Bone marrow aspirate smear — 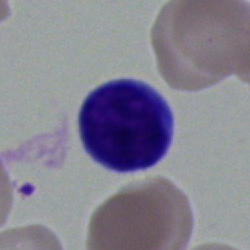

Cell — lymphocyte.